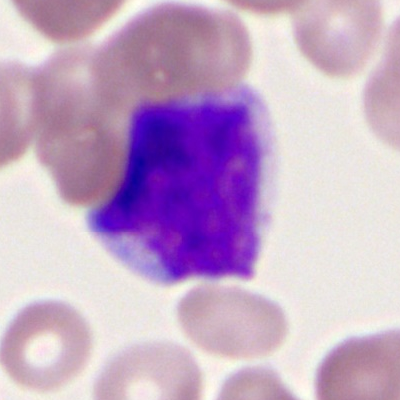Morphology consistent with a myeloblast.